Peripheral blood film:
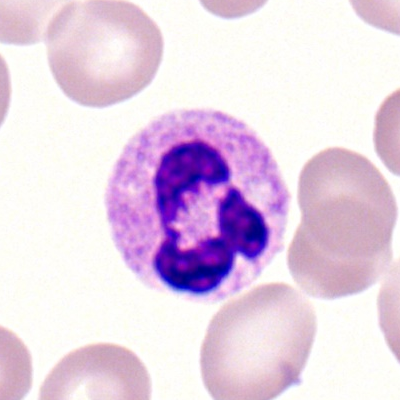

Specimen: peripheral blood smear.
Cell: polymorphonuclear neutrophil.